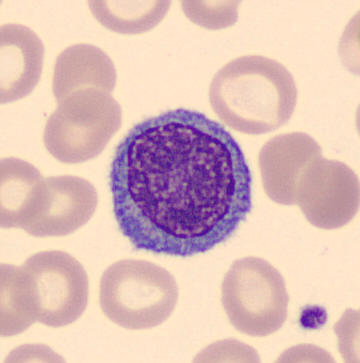

Specimen: peripheral blood smear.
Morphological class: monocyte.